Field centered on one cell · bone marrow aspirate smear: 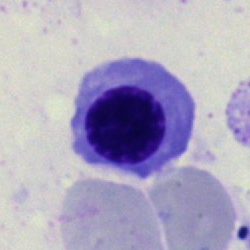
The morphological class is normoblast.